Bone marrow smear.
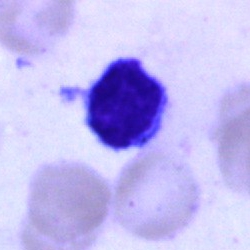
Impression → lymphocyte.